Bone marrow aspirate smear — 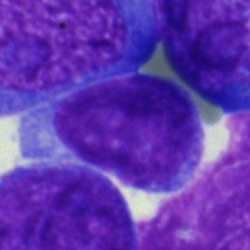
Cell type = lymphocyte.